Bone marrow smear:
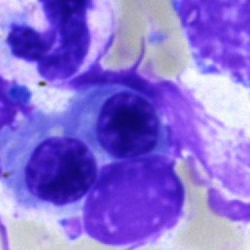

Cell: nucleated red blood cell.